May-Grünwald-Giemsa/Pappenheim stain · bone marrow aspirate smear — 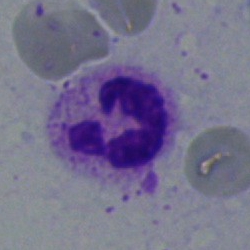

The cell is neutrophil (segmented).